Bone marrow aspirate smear: 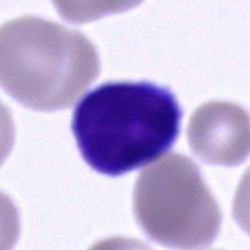Classification: lymphocyte.